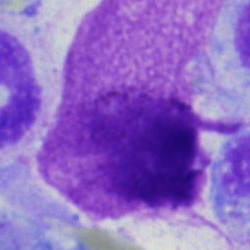Bone marrow smear showing an artifact.